Bone marrow smear.
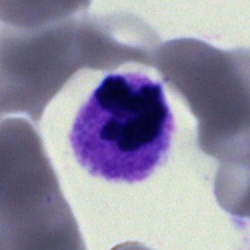 Cell type = neutrophil (segmented).